Cropped around one cell · bone marrow aspirate smear — 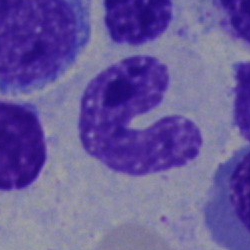Band-form neutrophil.